Peripheral blood film: 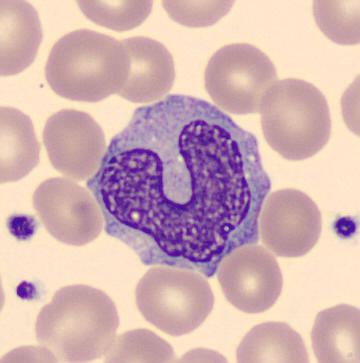
Specimen: peripheral blood smear.
Cell type: monocyte.